250×250 px. Bone marrow smear — 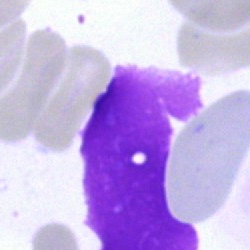 Cell at the center identified as an artifact.